Cropped around one cell; bone marrow smear
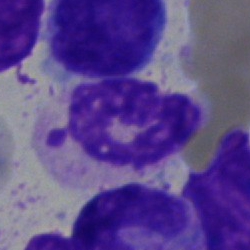

Cell = polymorphonuclear neutrophil.